Bone marrow aspirate smear — 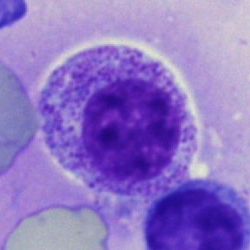 Cell = myelocyte.